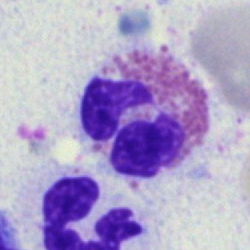Q: Identify the cell.
A: It is an eosinophil.